Bone marrow aspirate smear.
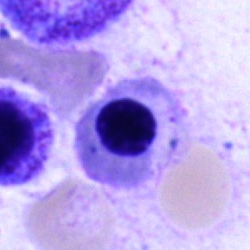

Q: What is the morphological classification of this cell?
A: A nucleated red cell.